Bone marrow aspirate smear — 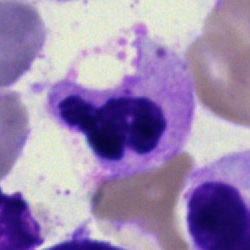Cell type — polymorphonuclear neutrophil.